Bone marrow smear; May-Grünwald-Giemsa stain; single-cell crop — 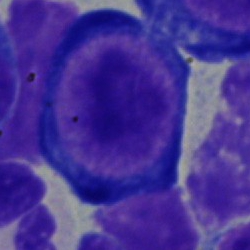 Impression — pronormoblast.